Cropped around one cell. Bone marrow aspirate smear:
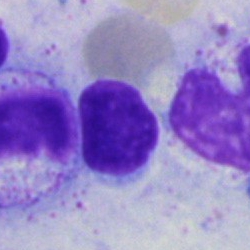 Q: What cell is this?
A: A lymphocyte.